Field centered on one cell. Bone marrow smear — 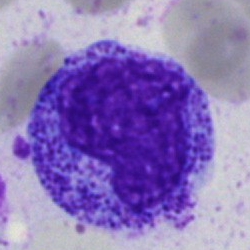 Q: What type of cell is this?
A: Progranulocyte.